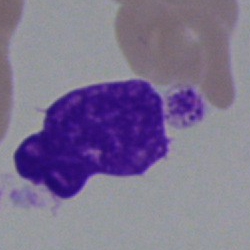

Cell at the center identified as an artefact.